Bone marrow aspirate smear:
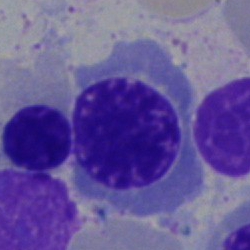 Morphological class: erythroblast.